Bone marrow aspirate smear. May-Grünwald-Giemsa/Pappenheim stain: 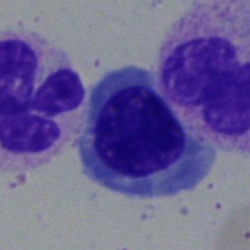 Specimen: bone marrow smear.
Cell type: erythroblast.